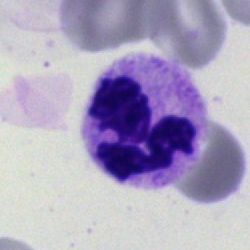
Cell at the center identified as a segmented neutrophil.